Bone marrow smear:
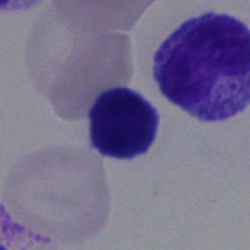
Q: Which cell type is shown here?
A: It is a lymphocyte.